Peripheral blood smear: 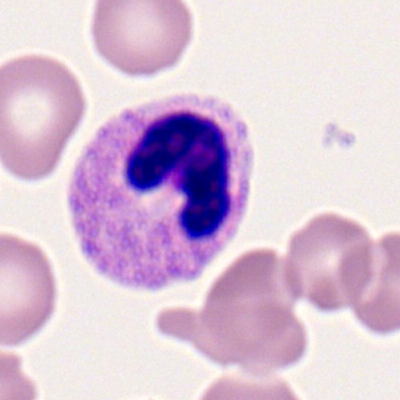
Morphological class: polymorphonuclear neutrophil.